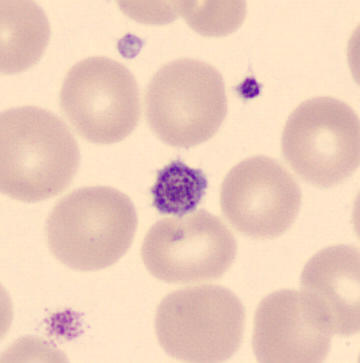 Acquisition: Peripheral blood film; 360×363 px; May-Grünwald-Giemsa-stained. Cell type = platelet (thrombocyte).